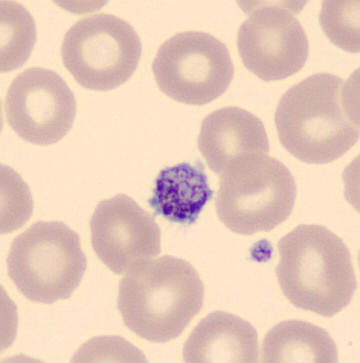
A thrombocyte.
Automated cell imaging (CellaVision DM96); peripheral blood film.